250×250 px · bone marrow smear · May-Grünwald-Giemsa stain:
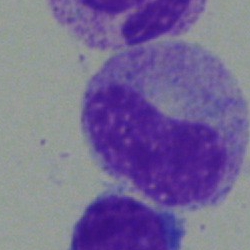 Q: What cell is this?
A: Metamyelocyte.